Bone marrow smear — 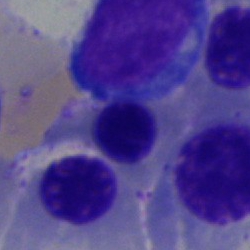 Morphology → erythroblast.